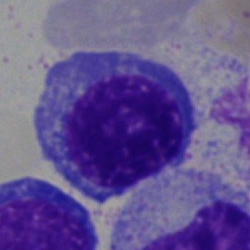Q: What type of cell is this?
A: Nucleated red blood cell.